May-Grünwald-Giemsa stain; bone marrow smear
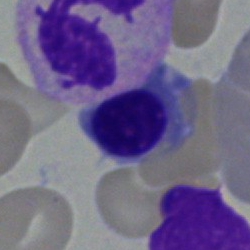Showing a nucleated red cell.